Bone marrow smear: 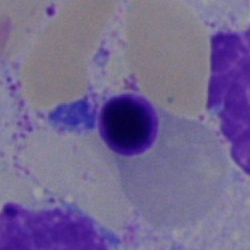 The cell shown is an erythroblast.